Bone marrow smear:
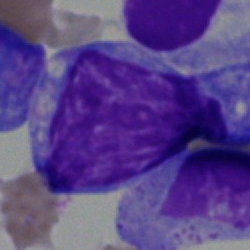The cell shown is a blast.